Brightfield microscopy, 40× oil immersion · bone marrow aspirate smear · Pappenheim-stained:
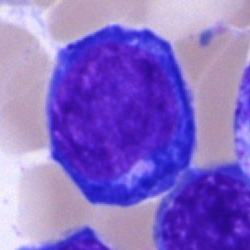A proerythroblast.